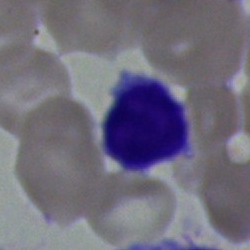
Classification = lymphocyte.